May-Grünwald-Giemsa stain; bone marrow aspirate smear:
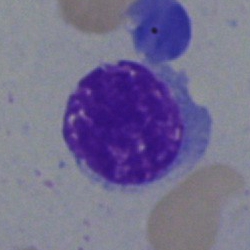 Q: What cell is this?
A: It is an erythroblast.